Bone marrow smear — 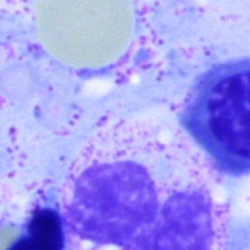 Showing an artifact.